Bone marrow aspirate smear: 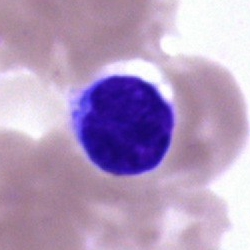
Q: Identify the cell.
A: It is a lymphocyte.